Cell of interest centered in the field · bone marrow smear · 250×250.
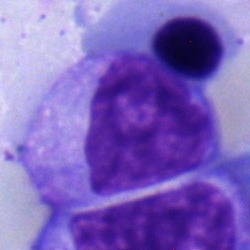 Q: What is shown here?
A: Lymphocyte.